Bone marrow smear · cropped around one cell — 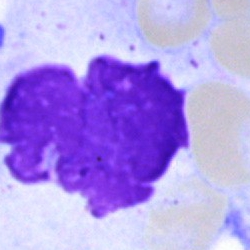

The morphological class is artefact.